Bone marrow smear. May-Grünwald-Giemsa/Pappenheim stain. Field centered on one cell:
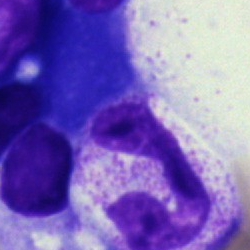

Morphological class = polymorphonuclear neutrophil.